Pappenheim-stained. Bone marrow smear:
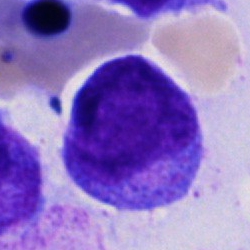
Q: Identify the cell.
A: This is a blast.